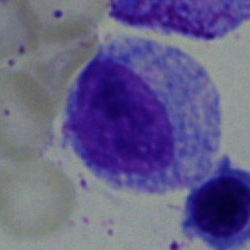 Specimen: bone marrow smear.
Classification: myelocyte.